Bone marrow aspirate smear: 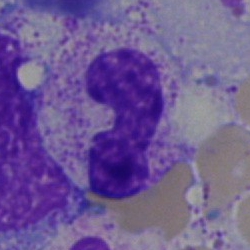
Morphological class = neutrophil (band).